40× objective, oil immersion · bone marrow smear:
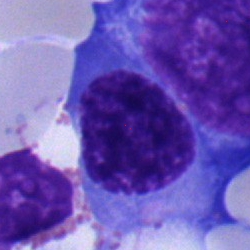

The cell is lymphocyte.